Bone marrow aspirate smear: 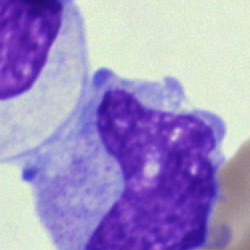
Cell — monocyte.